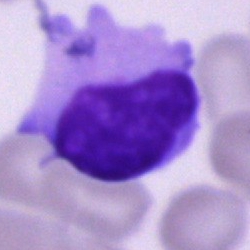 Bone marrow aspirate smear, cell at the center — unidentifiable cell.